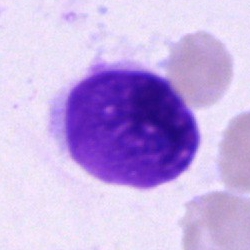Single-cell crop from a bone marrow smear: artefact.